Bone marrow aspirate smear.
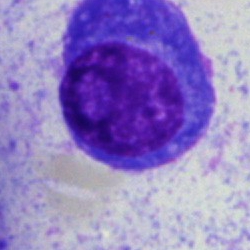This is a plasma cell.